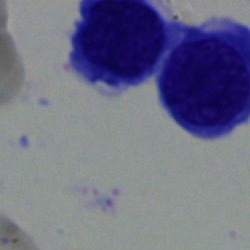
Q: What is shown here?
A: It is a normoblast.